250 by 250 pixels; bone marrow aspirate smear: 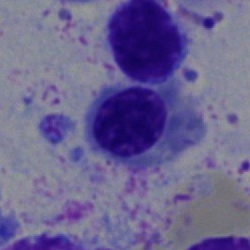This is an erythroblast.